Bone marrow smear
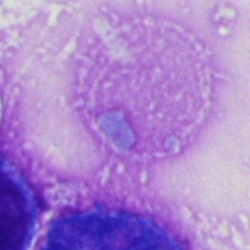
Q: What is shown here?
A: An artifact.